Bone marrow aspirate smear:
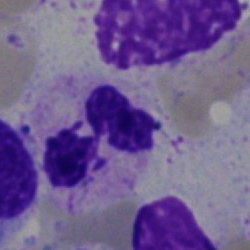
Morphology — polymorphonuclear neutrophil.